Bone marrow smear: 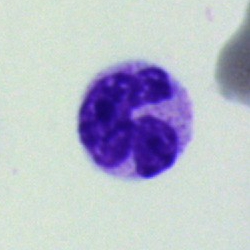 A neutrophil (segmented).